Image size 400×400; 100× oil immersion, 14.14 px/µm; peripheral blood smear: 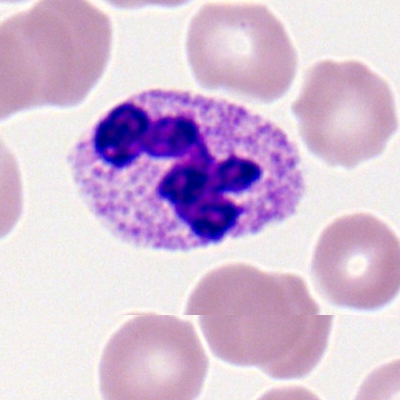Cell — polymorphonuclear neutrophil.